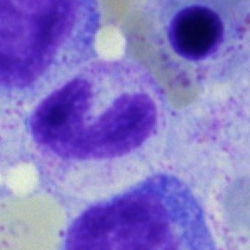Morphological class — band neutrophil.